Bone marrow aspirate smear. MGG-stained.
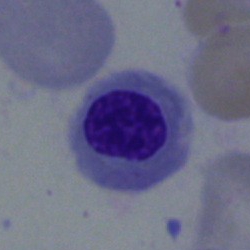 Nucleated red blood cell.